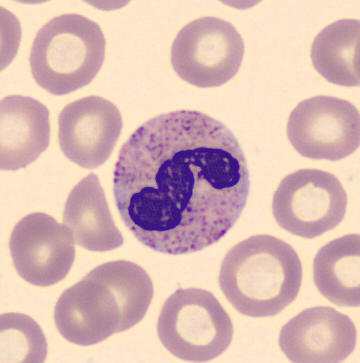Preparation: Peripheral blood smear.
Cell = segmented neutrophil.